Brightfield, 40× oil-immersion objective; bone marrow aspirate smear:
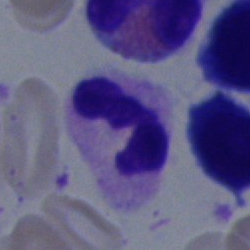
Cell — segmented neutrophil.